Bone marrow smear:
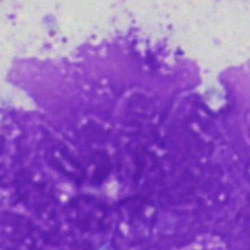

Specimen: bone marrow smear.
Classification: artefact.